Peripheral blood film.
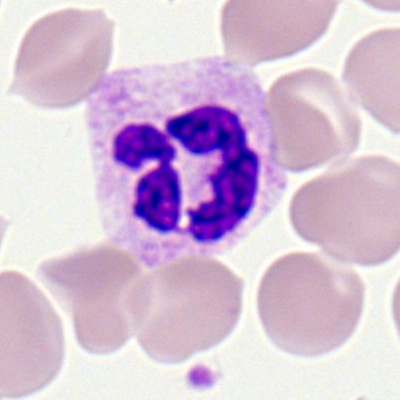 Specimen: peripheral blood film.
Cell: neutrophil (segmented).
Lineage: myeloid.